Bone marrow smear — 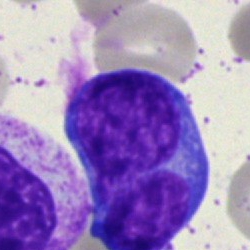

Showing a blast.